40× objective, oil immersion · bone marrow smear · cell of interest centered in the field.
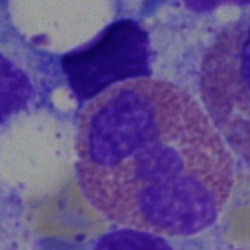
The morphological class is eosinophilic granulocyte.